May-Grünwald-Giemsa/Pappenheim stain; bone marrow aspirate smear:
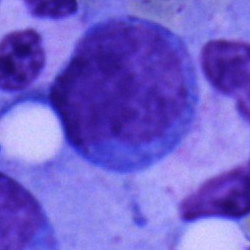
Specimen: bone marrow aspirate smear.
Cell type: blast cell.